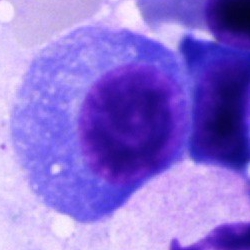

This is a plasma cell.